Cropped around one cell. Bone marrow aspirate smear.
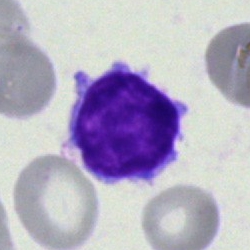

Q: What is shown here?
A: This is a lymphocyte.